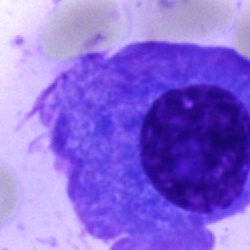Plasmacyte.